Bone marrow smear; 40× objective, oil immersion: 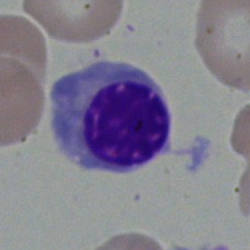Cell = normoblast.